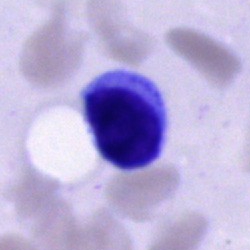
Specimen: bone marrow smear.
Cell: lymphocyte.
Lineage: lymphoid.